Bone marrow aspirate smear:
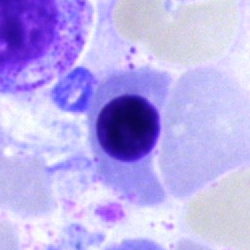

Q: Which cell type is shown here?
A: This is a normoblast.